Bone marrow aspirate smear: 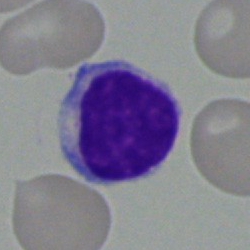
Cell type = lymphocyte.